40× oil immersion; bone marrow aspirate smear; 250 by 250 pixels: 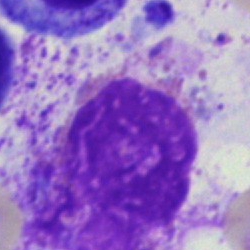
{"cell_type": "artefact"}